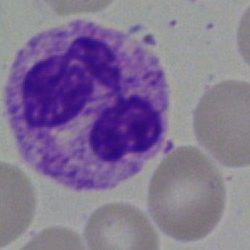
Morphology consistent with a polymorphonuclear neutrophil.